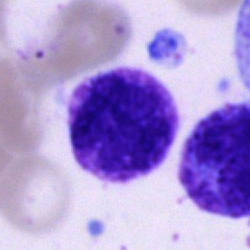
Morphology consistent with a basophil.